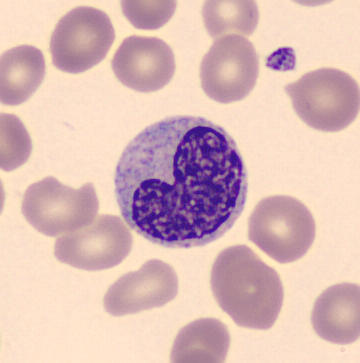

Specimen: peripheral blood smear.
Morphological class: metamyelocyte.
Lineage: myeloid.